Bone marrow smear. Cropped around one cell. 250×250 px — 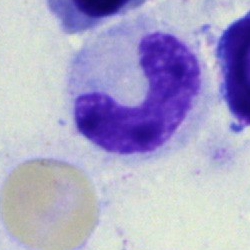

The cell shown is a band neutrophil.